Bone marrow aspirate smear. 250×250 px
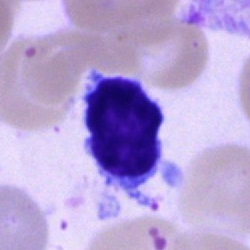 Morphology → lymphocyte.